Field centered on one cell · bone marrow smear:
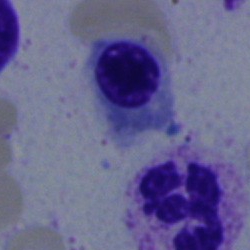
Q: What is shown here?
A: A nucleated red cell.